Bone marrow aspirate smear. 40× objective, oil immersion.
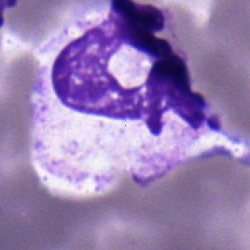 Impression → segmented neutrophil.